400 by 400 pixels. Peripheral blood film. Romanowsky-type stain:
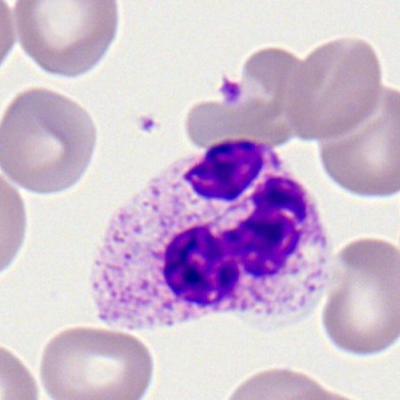
{"cell_type": "polymorphonuclear neutrophil", "lineage": "myeloid"}